Bone marrow aspirate smear.
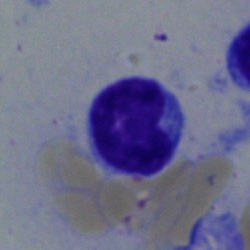The morphological class is lymphocyte.